Bone marrow smear — 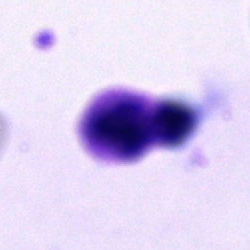

Specimen: bone marrow aspirate smear.
Morphological class: polymorphonuclear neutrophil.
Lineage: myeloid.